Bone marrow smear: 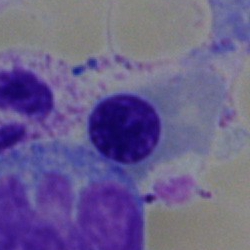

Morphology — normoblast.